Bone marrow aspirate smear. Brightfield microscopy, 40× oil immersion: 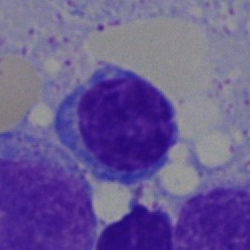{"cell_type": "lymphocyte", "lineage": "lymphoid"}